Bone marrow aspirate smear: 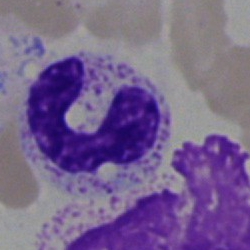 Morphology → polymorphonuclear neutrophil.